Bone marrow aspirate smear.
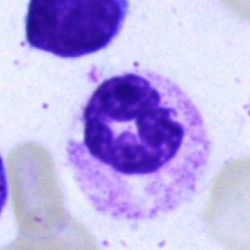

Cell — polymorphonuclear neutrophil.